Bone marrow smear — 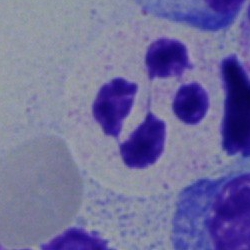Morphological class — segmented neutrophil.